Cropped around one cell; bone marrow aspirate smear.
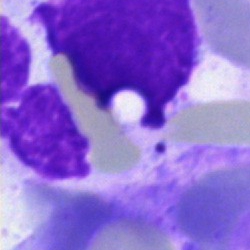Q: What is shown here?
A: Artifact.